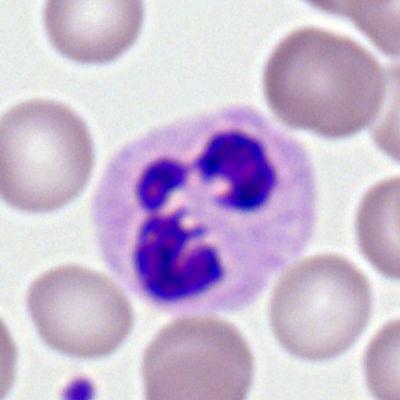 Classification = neutrophil (segmented).